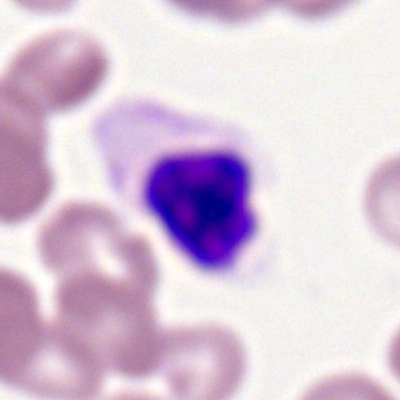
A segmented neutrophil.